Bone marrow smear · May-Grünwald-Giemsa stain — 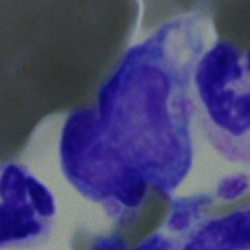A monocyte.